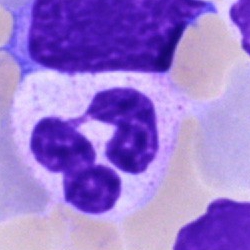 Bone marrow aspirate smear, cell at the center — segmented neutrophil.